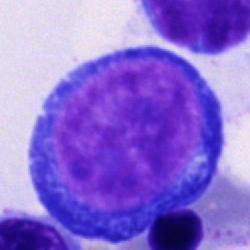
Morphology consistent with a pronormoblast.